Bone marrow smear.
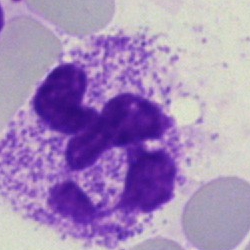
Q: What type of cell is this?
A: A neutrophil (segmented).